Bone marrow aspirate smear · Pappenheim-stained: 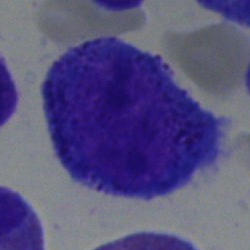Promyelocyte.